Peripheral blood smear; single-cell crop: 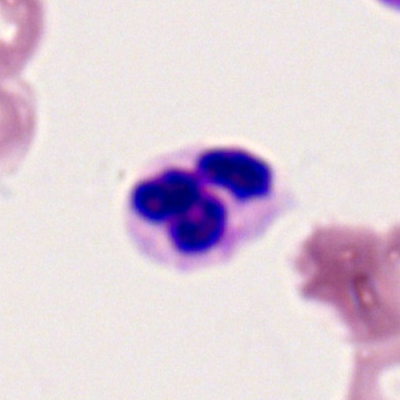Q: Which cell type is shown here?
A: It is a segmented neutrophil.